360×363; CellaVision DM96; peripheral blood smear.
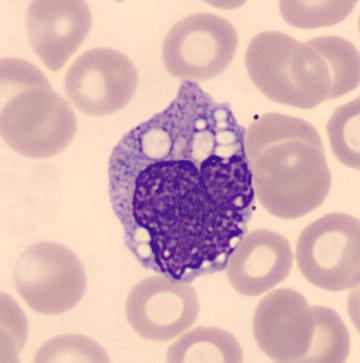
The cell shown is a monocyte.